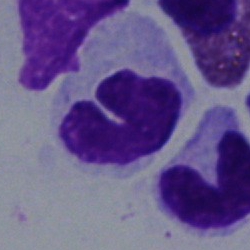
Impression — neutrophil (segmented).